250×250 px; bone marrow smear; single-cell crop:
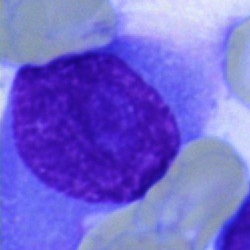

This is a plasmacyte.